40× oil immersion · bone marrow smear.
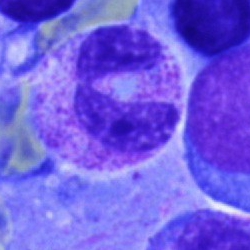 Cell — neutrophil (segmented).